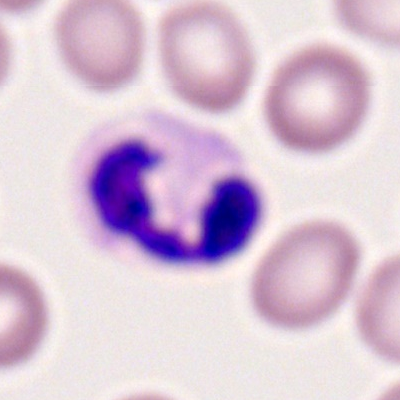

Q: Which cell type is shown here?
A: This is a polymorphonuclear neutrophil.